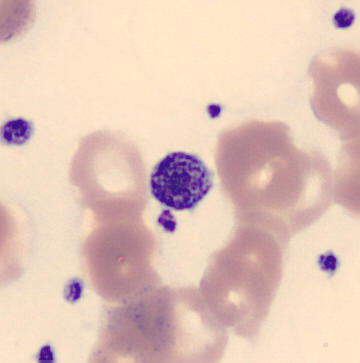Image: Peripheral blood smear; 360×363 px.
Identified as a thrombocyte.